250×250 px · bone marrow smear · May-Grünwald-Giemsa/Pappenheim stain.
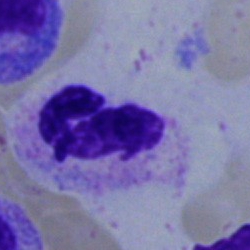 Cell type — neutrophil (segmented).